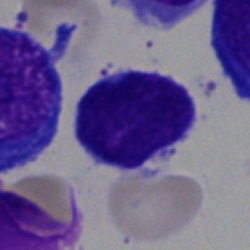
Showing a lymphocyte.